Bone marrow smear
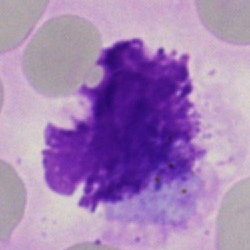Impression — artifact.